Cropped around one cell. 40× objective, oil immersion. Bone marrow smear:
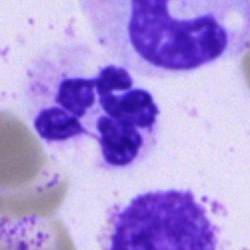Morphology consistent with a polymorphonuclear neutrophil.